40× objective, oil immersion · bone marrow smear: 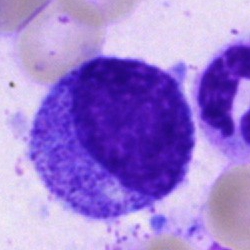 Impression → promyelocyte.